40× oil immersion · MGG-stained · bone marrow aspirate smear.
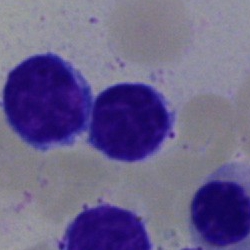

Classification = lymphocyte.